Bone marrow aspirate smear — 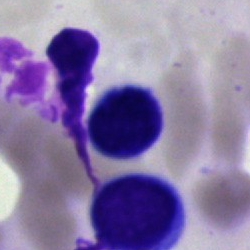 Specimen: bone marrow aspirate smear.
Morphological class: artefact.